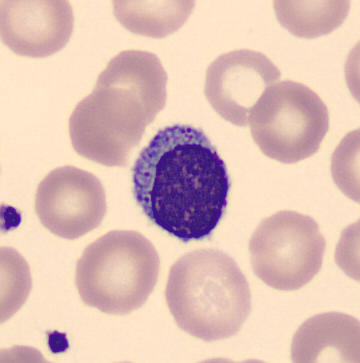
Morphology → lymphocyte.